400×400 px; 100× oil immersion; peripheral blood film: 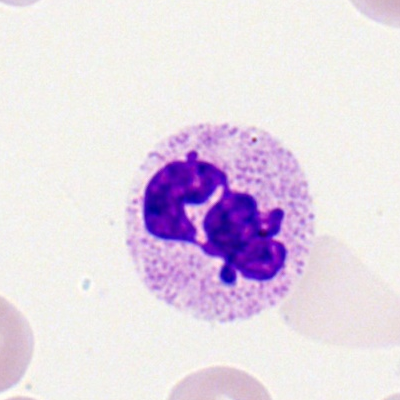

Morphology — polymorphonuclear neutrophil.